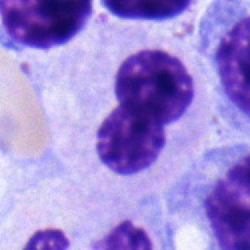 Metamyelocyte.